MGG-stained. Bone marrow smear
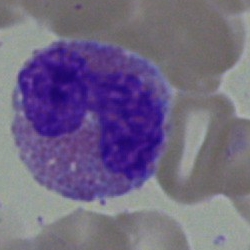
An eosinophilic granulocyte.